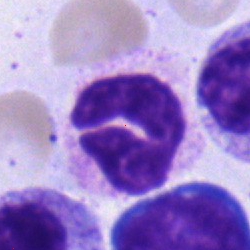Impression → segmented neutrophil.